Bone marrow aspirate smear · 40× oil immersion — 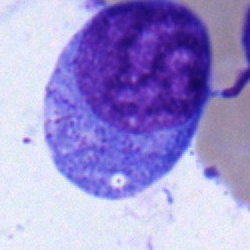

Classification: promyelocyte.